Bone marrow aspirate smear:
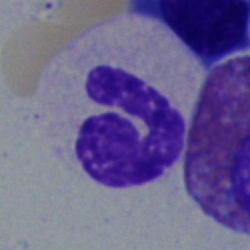 Showing a stab cell.